Peripheral blood smear. Cell of interest centered in the field. 400 by 400 pixels — 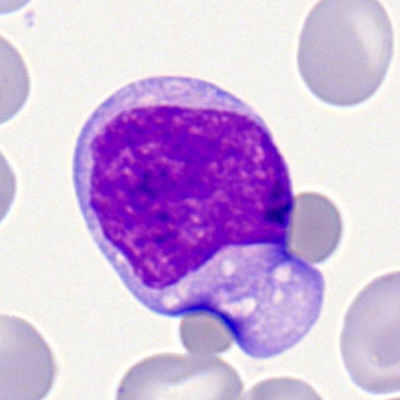
Q: Which cell type is shown here?
A: Myeloblast.